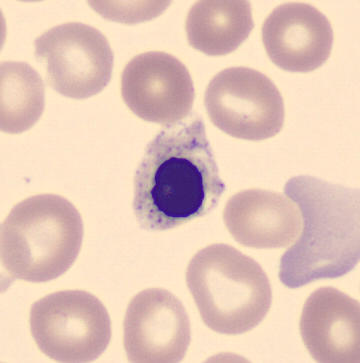

Q: What is the morphological classification of this cell?
A: A nucleated red blood cell.